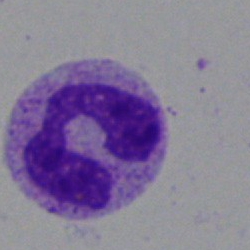 Morphological class — segmented neutrophil.